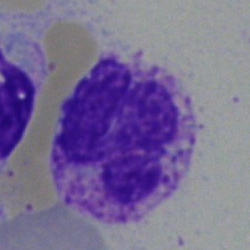
Specimen: bone marrow smear.
Classification: segmented neutrophil.
Lineage: myeloid.